Bone marrow aspirate smear
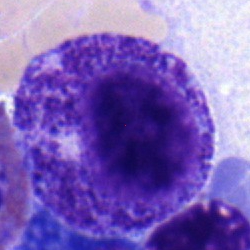Cell at the center identified as a myelocyte.